250×250. Bone marrow aspirate smear — 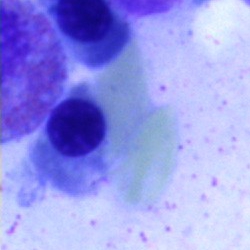 Q: Identify the cell.
A: A normoblast.